40× oil immersion · bone marrow smear · image size 250×250
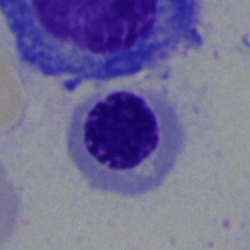

The morphological class is nucleated red blood cell.